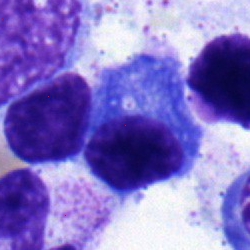

Cell type: plasma cell.